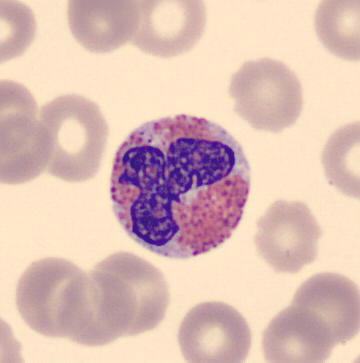

This is an eosinophil.

Preparation: Peripheral blood film · CellaVision DM96.